250 by 250 pixels. Bone marrow smear.
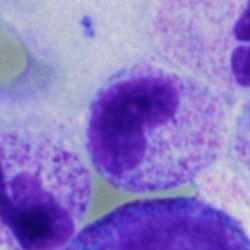
Morphology → metamyelocyte.